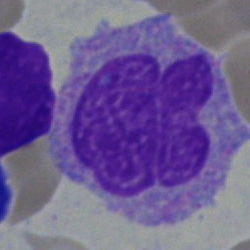Cell at the center identified as a monocyte.